Single-cell crop. 250 by 250 pixels. Bone marrow smear
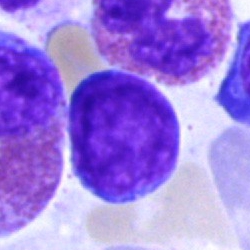The cell is lymphocyte.